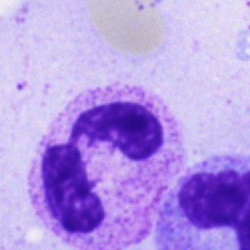 Q: Identify the cell.
A: This is a neutrophil (segmented).